Brightfield, 40× oil-immersion objective; MGG-stained; bone marrow smear:
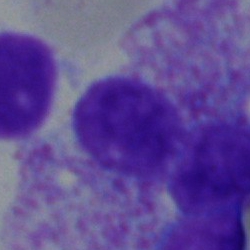
The cell shown is an artifact.